Brightfield microscopy, 40× oil immersion; cropped around one cell; bone marrow aspirate smear
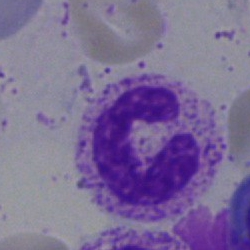
Cell at the center identified as a neutrophil (segmented).